Bone marrow aspirate smear
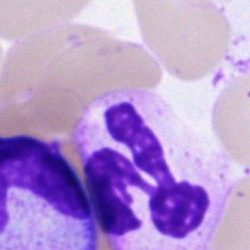
The morphological class is segmented neutrophil.